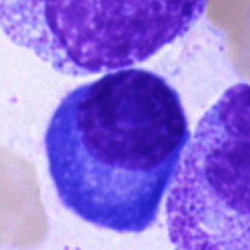 A plasma cell.